MGG-stained · bone marrow smear.
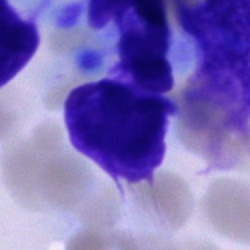
Artifact.